Bone marrow aspirate smear · brightfield, 40× oil-immersion objective: 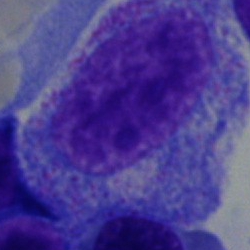{"cell_type": "progranulocyte", "lineage": "myeloid"}